Pappenheim-stained. Bone marrow aspirate smear. Single-cell crop: 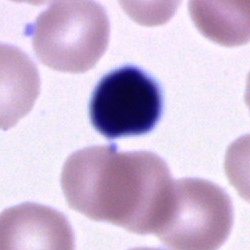Showing an unidentifiable cell.